Bone marrow aspirate smear: 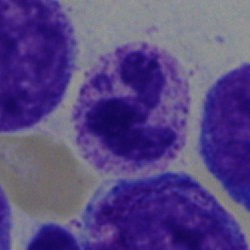Specimen: bone marrow aspirate smear.
Cell: segmented neutrophil.
Lineage: myeloid.